Bone marrow smear · 250×250 · May-Grünwald-Giemsa/Pappenheim stain:
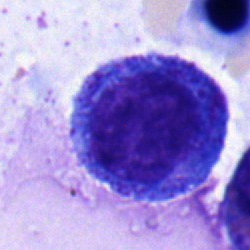Specimen: bone marrow aspirate smear.
Cell type: promyelocyte.